Bone marrow smear; cell of interest centered in the field: 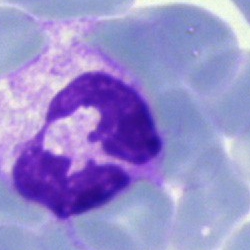
Q: What type of cell is this?
A: A neutrophil (segmented).